Single-cell crop · Pappenheim-stained · bone marrow smear
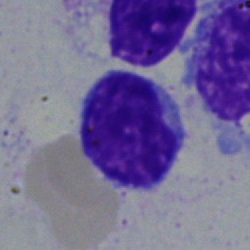

Morphology — lymphocyte.